Cell of interest centered in the field. Bone marrow smear
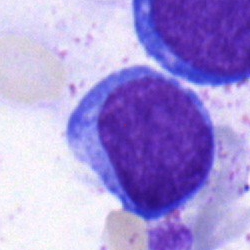Showing a blast.